250×250 px · bone marrow aspirate smear — 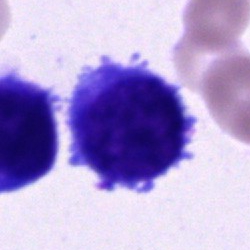

Morphology — blast.